Bone marrow smear; 250 by 250 pixels:
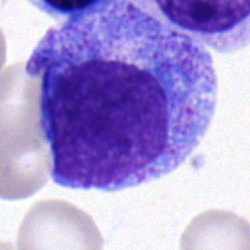
Classification — promyelocyte.